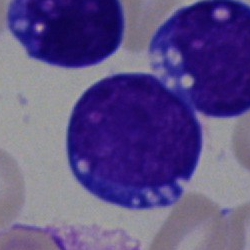 {"cell_type": "blast"}